Bone marrow smear
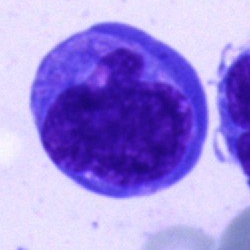

Specimen: bone marrow aspirate smear.
Cell type: blast.